Bone marrow aspirate smear
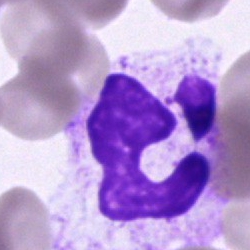
Q: What cell is this?
A: It is a segmented neutrophil.